Bone marrow aspirate smear
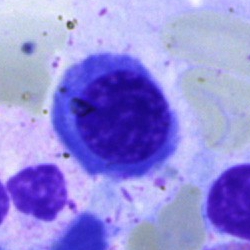
Impression → normoblast.